Bone marrow aspirate smear; May-Grünwald-Giemsa/Pappenheim stain — 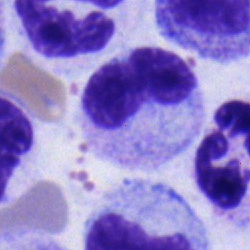 Q: What type of cell is this?
A: This is a metamyelocyte.